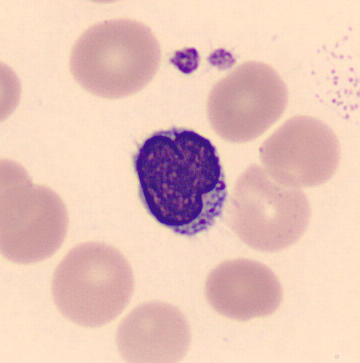 Specimen: peripheral blood film.
Morphological class: lymphocyte.
360×363.